Bone marrow aspirate smear · 250 by 250 pixels · brightfield, 40× oil-immersion objective: 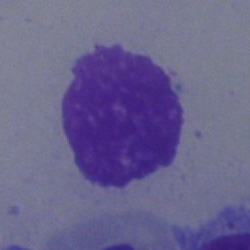Specimen: bone marrow aspirate smear.
Morphological class: artifact.